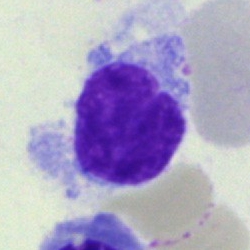Q: Identify the cell.
A: It is a hairy cell.